Bone marrow smear: 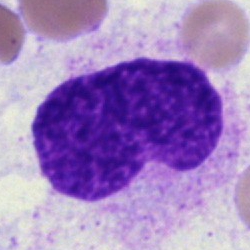 Artefact.